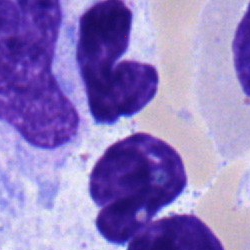 Classification: segmented neutrophil.